Bone marrow aspirate smear; cell of interest centered in the field; Pappenheim-stained
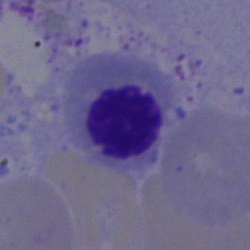 Q: What is the morphological classification of this cell?
A: Erythroblast.